Cropped around one cell. May-Grünwald-Giemsa stain. Bone marrow smear: 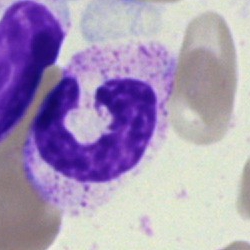 Cell — neutrophil (band).